250×250; bone marrow aspirate smear; single-cell crop:
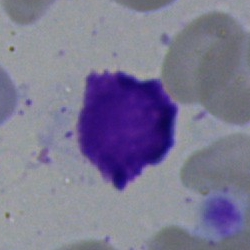Cell = artifact.